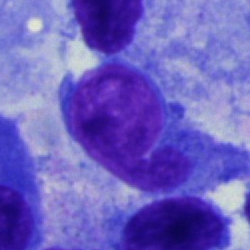 {"cell_type": "lymphocyte", "lineage": "lymphoid"}